Bone marrow aspirate smear. Brightfield, 40× oil-immersion objective:
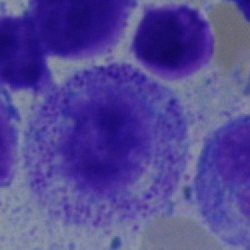Q: What type of cell is this?
A: Myelocyte.